Bone marrow smear.
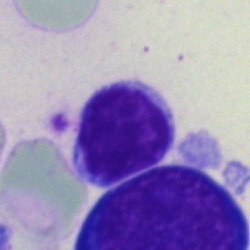
Lymphocyte.